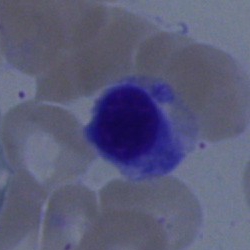

The cell shown is an erythroblast.